Bone marrow aspirate smear. May-Grünwald-Giemsa/Pappenheim stain — 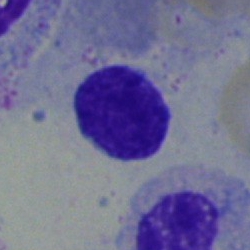

Specimen: bone marrow aspirate smear.
Classification: lymphocyte.
Lineage: lymphoid.